Bone marrow aspirate smear
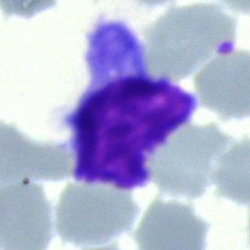 Q: What cell is this?
A: It is a lymphocyte.